Bone marrow smear
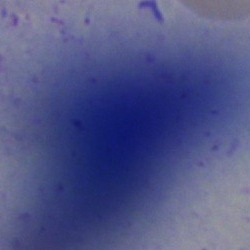
Artefact.